Bone marrow aspirate smear · single-cell crop.
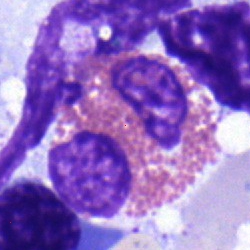 An eosinophilic granulocyte.